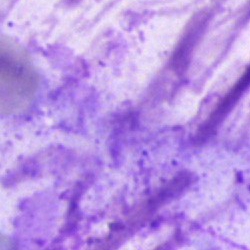
Bone marrow smear showing an artifact.